Bone marrow smear: 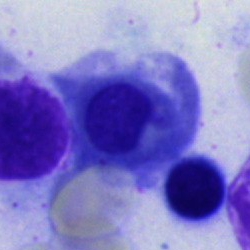

The cell type is nucleated red blood cell.